Brightfield, 40× oil-immersion objective · bone marrow aspirate smear · image size 250×250.
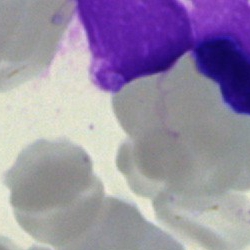
The cell shown is an artefact.